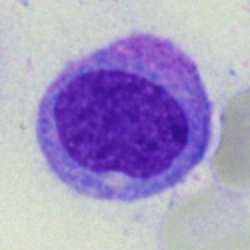Q: Which cell type is shown here?
A: A monocyte.